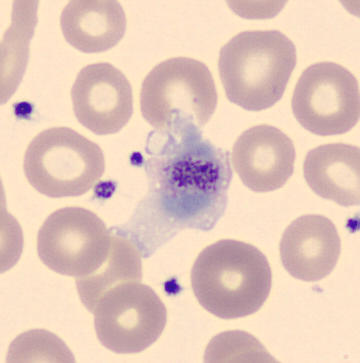

Impression → platelet (thrombocyte).